Single-cell crop · bone marrow smear:
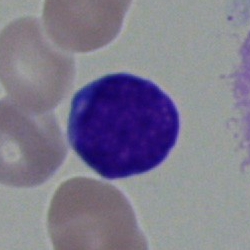

{"cell_type": "lymphocyte"}